Bone marrow smear — 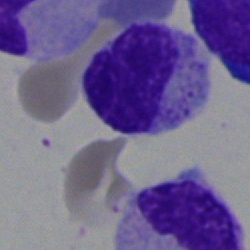{"cell_type": "myelocyte"}